Bone marrow aspirate smear.
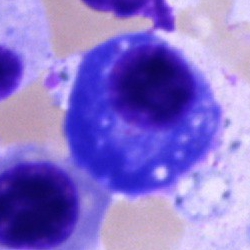Morphological class — plasmacyte.